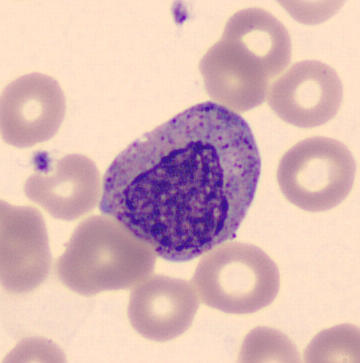 Preparation: Imaged on a CellaVision DM96 analyser; peripheral blood film.
The cell shown is a myelocyte.